Bone marrow smear: 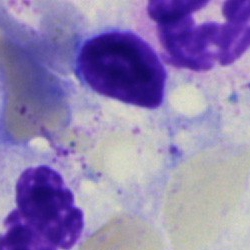
Showing an artifact.